Single-cell crop. Brightfield microscopy, 40× oil immersion. Bone marrow smear — 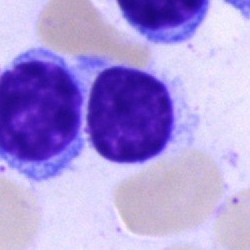

{"cell_type": "lymphocyte", "lineage": "lymphoid"}